Cell of interest centered in the field · image size 250×250 · bone marrow aspirate smear — 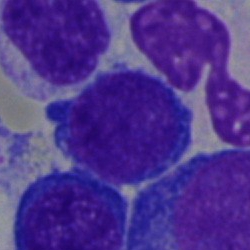 A lymphocyte.